Bone marrow aspirate smear
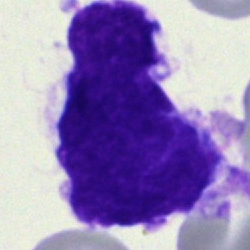 This is a blast.